Bone marrow aspirate smear.
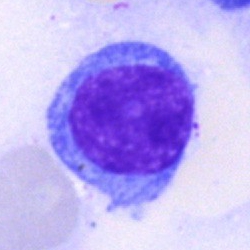
Cell at the center identified as a lymphocyte.